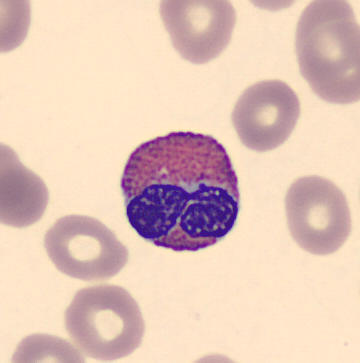 Impression — eosinophil.

Image: Peripheral blood film.